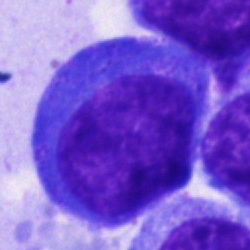Q: What type of cell is this?
A: It is a blast.